Bone marrow smear — 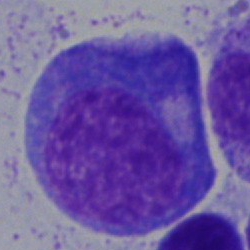

Showing a promyelocyte.